Bone marrow aspirate smear · field centered on one cell: 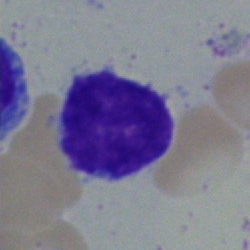 Specimen: bone marrow aspirate smear.
Classification: lymphocyte.